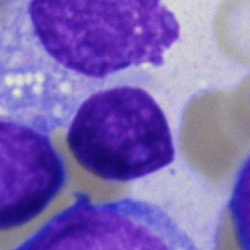
Cell type = lymphocyte.